Bone marrow smear · 250×250.
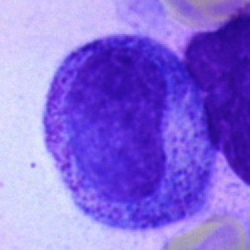
Q: What is shown here?
A: It is a promyelocyte.